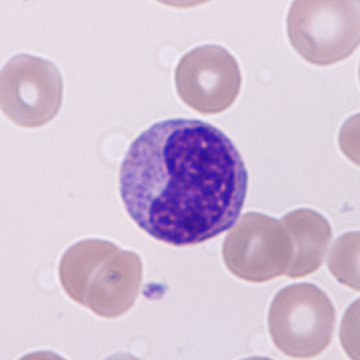

An immature granulocyte on a peripheral blood smear.